Bone marrow smear — 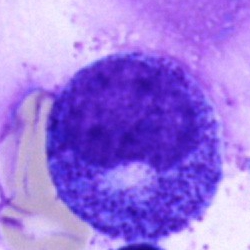The cell is promyelocyte.